Bone marrow smear:
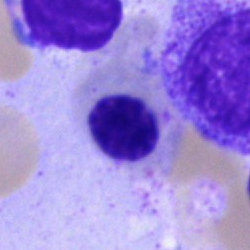Specimen: bone marrow smear.
Cell type: nucleated red blood cell.
Lineage: erythroid.